Romanowsky-type stain; M8 digital microscope (Precipoint), 100× oil immersion; peripheral blood film.
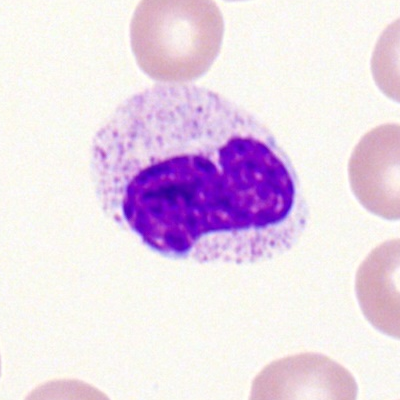 Cell = neutrophil (segmented).